Bone marrow aspirate smear.
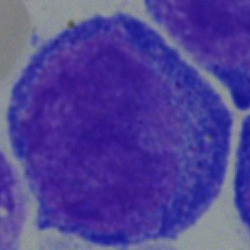Showing a blast cell.